Bone marrow aspirate smear; 250 by 250 pixels:
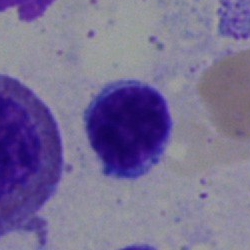 Cell at the center identified as a lymphocyte.